Bone marrow smear.
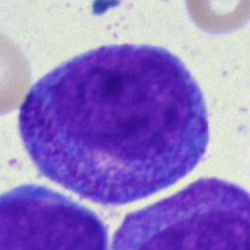
Classification — promyelocyte.